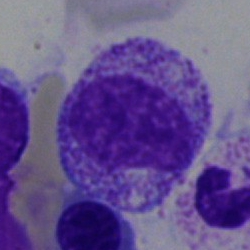

Bone marrow smear showing a myelocyte.